Bone marrow aspirate smear:
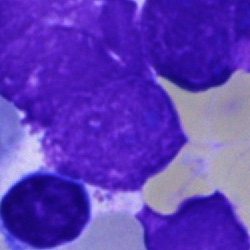 The classification is artefact.